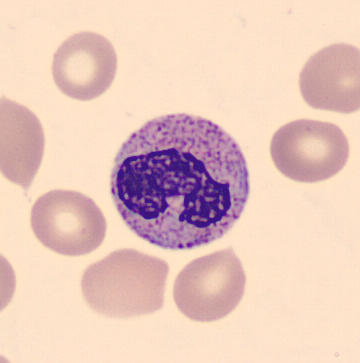
Preparation: Automated cell imaging (CellaVision DM96) · peripheral blood smear.

Q: Identify the cell.
A: A band-form neutrophil.